Bone marrow aspirate smear:
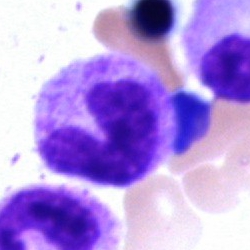

Band neutrophil.